Bone marrow smear: 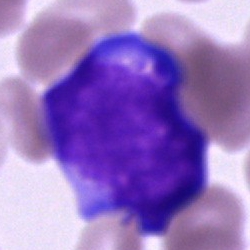 Showing a blast.